Bone marrow smear · cropped around one cell: 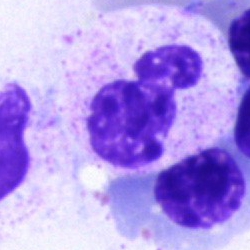

Morphological class = neutrophil (segmented).